Bone marrow aspirate smear
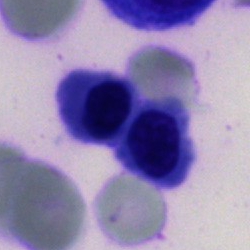Specimen: bone marrow aspirate smear.
Morphological class: nucleated red blood cell.
Lineage: erythroid.